Bone marrow smear; brightfield microscopy, 40× oil immersion.
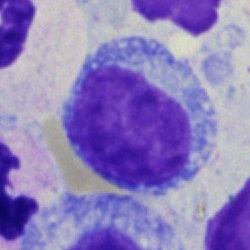

Cell — blast.